250 by 250 pixels. Bone marrow aspirate smear
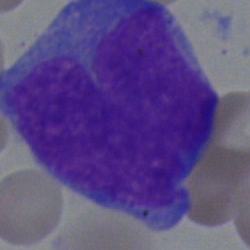

{"cell_type": "blast"}